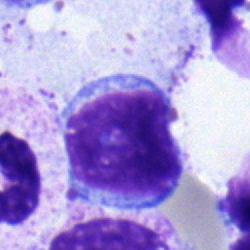Q: What cell is this?
A: This is a lymphocyte.